Bone marrow aspirate smear
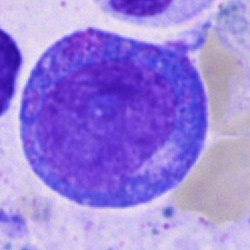 Morphology → progranulocyte.